Peripheral blood smear: 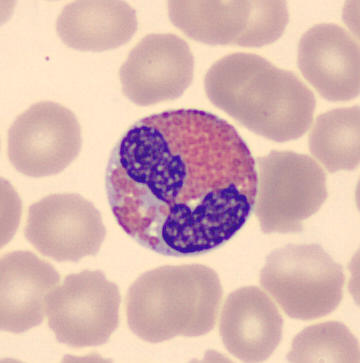 Showing an eosinophilic granulocyte.